Pappenheim-stained; bone marrow aspirate smear — 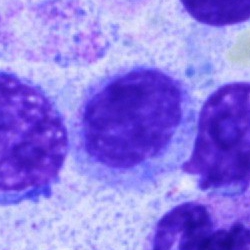
Cell at the center identified as a lymphocyte.